Bone marrow aspirate smear — 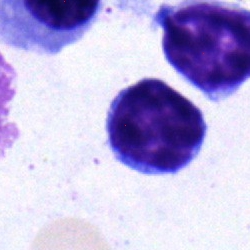{"cell_type": "lymphocyte"}